Bone marrow aspirate smear
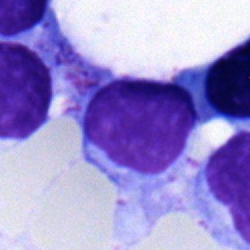Q: What cell is this?
A: This is a lymphocyte.